Bone marrow smear — 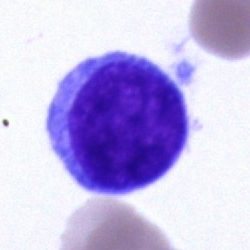 Impression → blast.